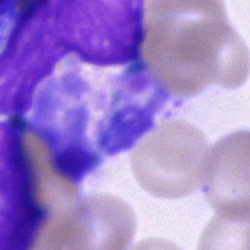 Q: Which cell type is shown here?
A: An unidentifiable cell.